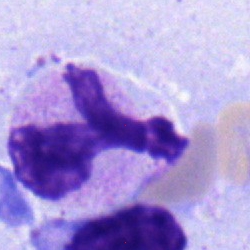

Specimen: bone marrow smear.
Classification: segmented neutrophil.
Lineage: myeloid.